Bone marrow smear. Pappenheim-stained. Single-cell crop — 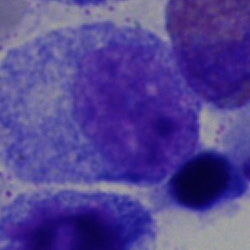

Morphological class: progranulocyte.